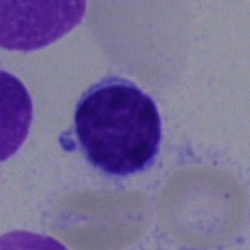The cell shown is a lymphocyte.